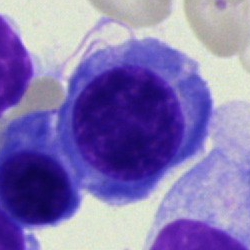 Morphology consistent with a nucleated red cell.